Bone marrow aspirate smear:
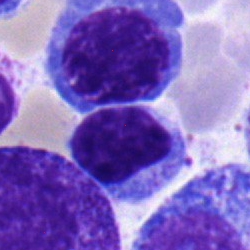Specimen: bone marrow smear.
Morphological class: lymphocyte.